Bone marrow aspirate smear:
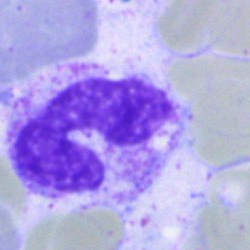
The cell is stab cell.